Bone marrow aspirate smear:
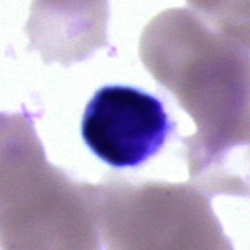
Lymphocyte.